Bone marrow aspirate smear; brightfield, 40× oil-immersion objective; field centered on one cell: 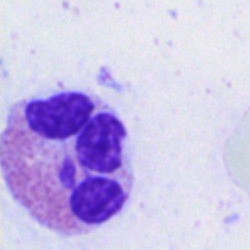 Classification — eosinophil.